Bone marrow aspirate smear — 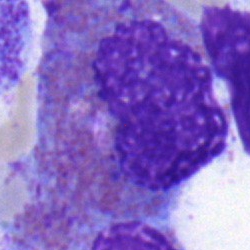

An eosinophil.